Cell of interest centered in the field · peripheral blood film: 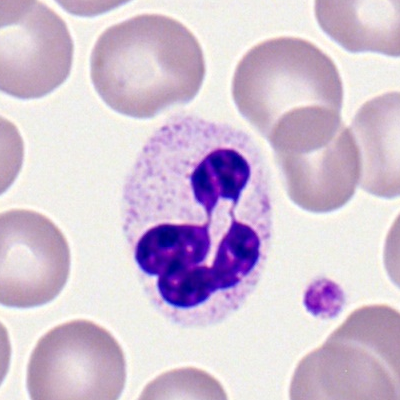
Neutrophil (segmented).